Bone marrow smear · field centered on one cell:
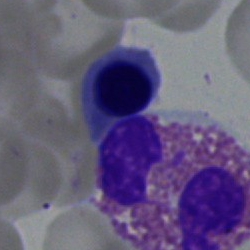 Classification — eosinophilic granulocyte.